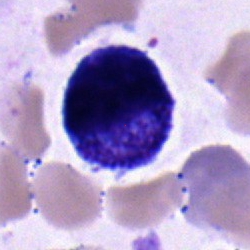

Classification = promyelocyte.